Bone marrow smear. Single-cell crop:
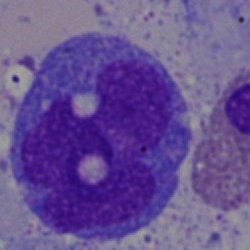Morphological class = monocyte.